Bone marrow smear. 40× oil immersion.
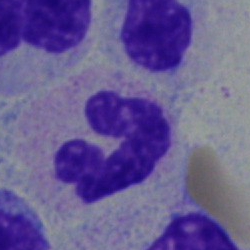
Classification: neutrophil (segmented).